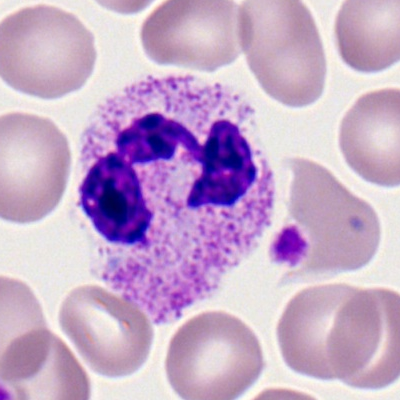Specimen: peripheral blood smear.
Cell: segmented neutrophil.